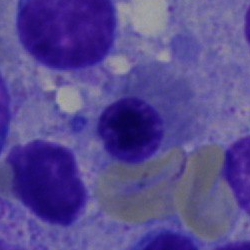

Bone marrow smear showing a normoblast.